Bone marrow aspirate smear: 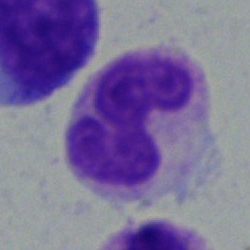 Showing a stab cell.